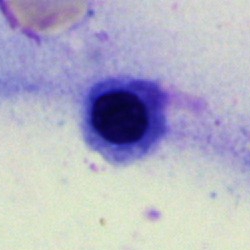 Bone marrow aspirate smear, cell at the center — normoblast.